Bone marrow aspirate smear · 250×250 px:
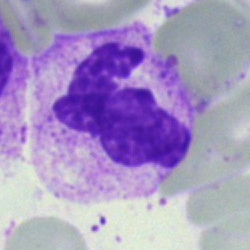
Q: What type of cell is this?
A: Polymorphonuclear neutrophil.